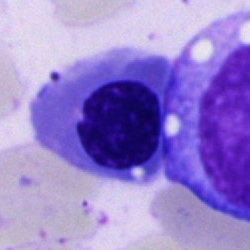 Classification = nucleated red blood cell.